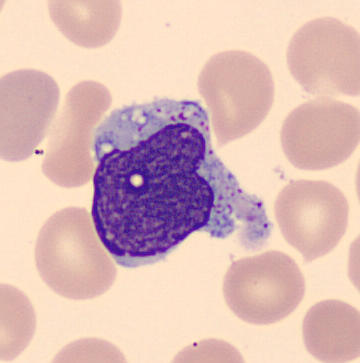

Cell type = monocyte.